Field centered on one cell · bone marrow aspirate smear · 40× objective, oil immersion
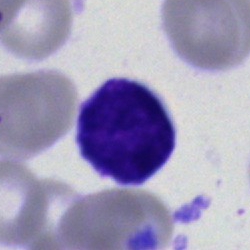This is a blast cell.